Bone marrow aspirate smear
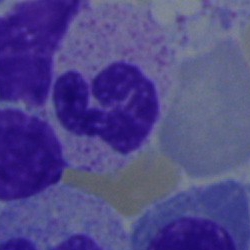The cell shown is a segmented neutrophil.